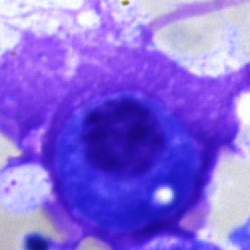
Q: What cell is this?
A: A plasma cell.